Bone marrow aspirate smear.
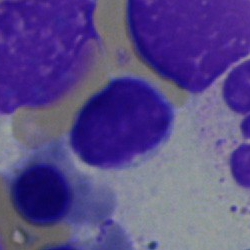

Morphology consistent with a lymphocyte.